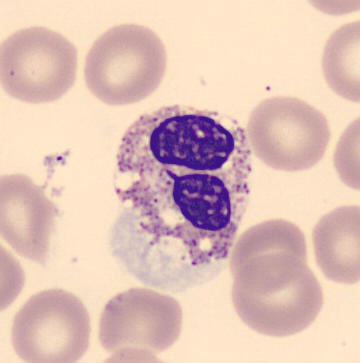
The cell type is polymorphonuclear neutrophil.